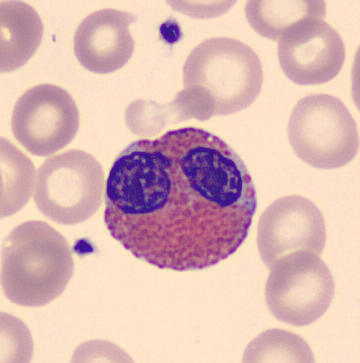
Showing an eosinophil.

Image: Peripheral blood film.